Peripheral blood smear:
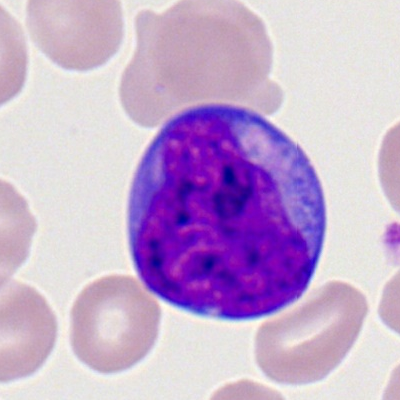 Showing a myeloid blast.